40× oil immersion; bone marrow aspirate smear: 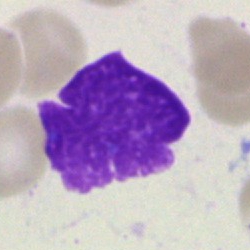 Impression — artifact.